40× oil immersion. Bone marrow smear. Field centered on one cell:
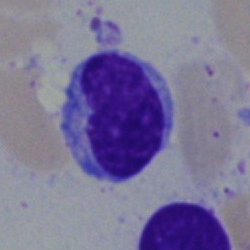
Q: What is the morphological classification of this cell?
A: This is a lymphocyte.